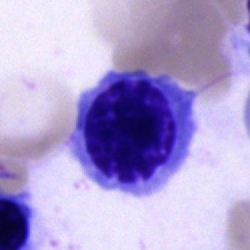

The cell type is normoblast.